Bone marrow aspirate smear; cropped around one cell.
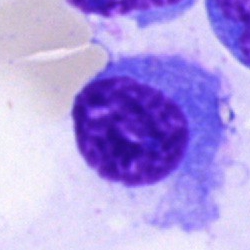
The classification is plasma cell.